40× oil immersion · cropped around one cell · bone marrow aspirate smear — 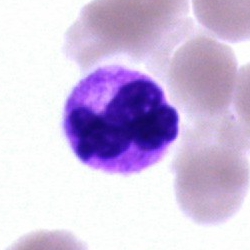 The morphological class is neutrophil (segmented).